Bone marrow aspirate smear: 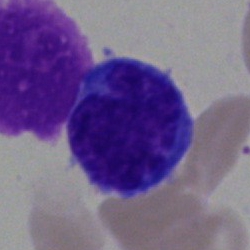{"cell_type": "lymphocyte"}